100× oil immersion. 400 by 400 pixels. Peripheral blood film.
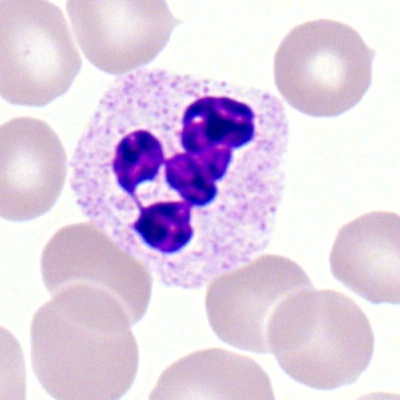
Showing a polymorphonuclear neutrophil.